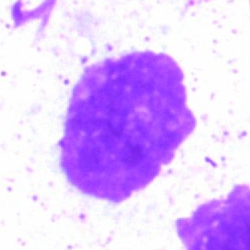
Specimen: bone marrow aspirate smear.
Cell type: artefact.